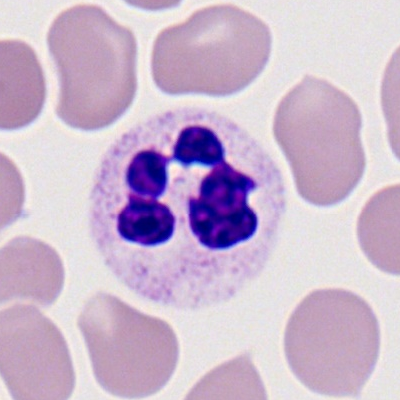
Cell type: polymorphonuclear neutrophil.